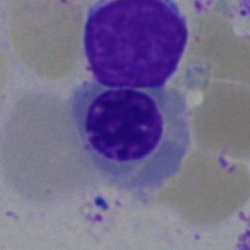

Morphology — normoblast.